Bone marrow smear.
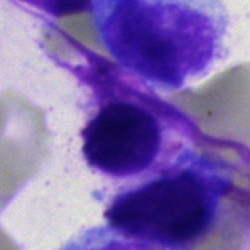
The cell type is artifact.